Bone marrow aspirate smear.
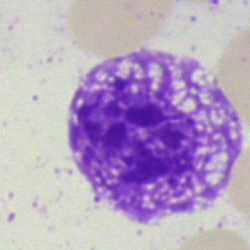Cell type — artefact.